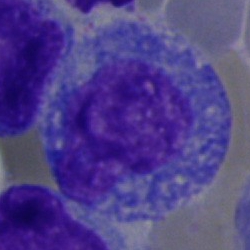Q: What is shown here?
A: This is a promyelocyte.